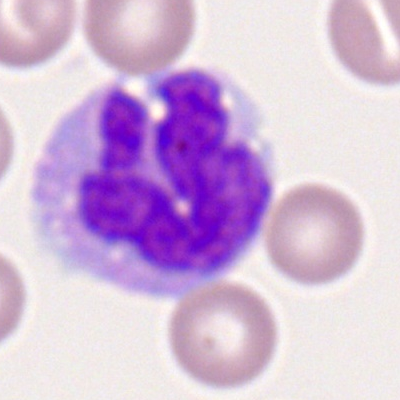 Impression → monocyte.